250×250 px · brightfield, 40× oil-immersion objective · bone marrow aspirate smear
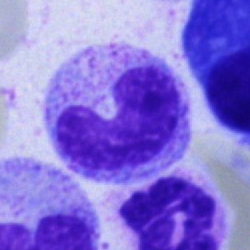
Q: What cell is this?
A: It is a band-form neutrophil.